Bone marrow aspirate smear: 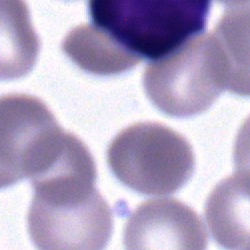Q: Identify the cell.
A: Lymphocyte.